400 by 400 pixels. Peripheral blood film: 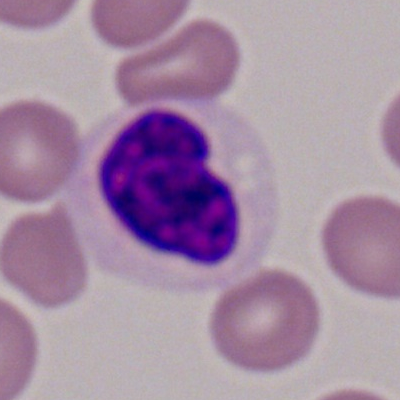 Q: What is shown here?
A: Polymorphonuclear neutrophil.